Bone marrow aspirate smear:
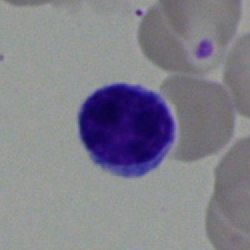A lymphocyte.